Field centered on one cell; bone marrow smear; 250 by 250 pixels
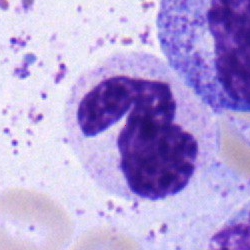Cell type — neutrophil (segmented).